Peripheral blood film — 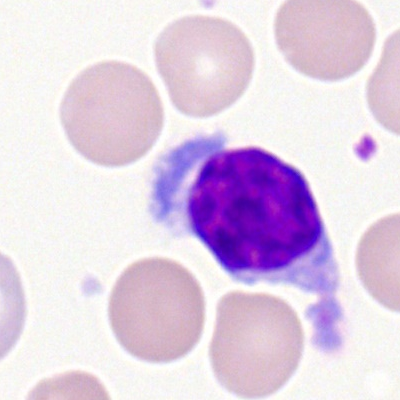

Morphological class: typical lymphocyte.